Bone marrow smear
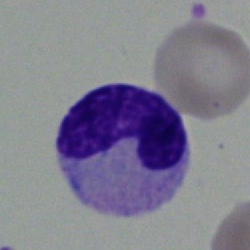Cell type — band-form neutrophil.